Bone marrow smear:
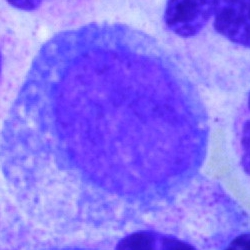
The classification is promyelocyte.